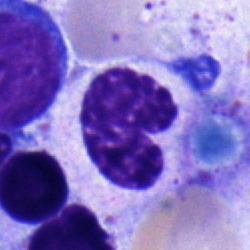

Single-cell crop from a bone marrow smear: neutrophil (band).